Bone marrow aspirate smear:
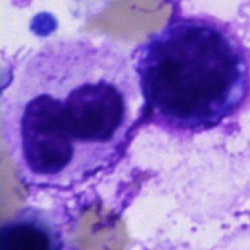
Q: What is shown here?
A: This is a neutrophil (segmented).